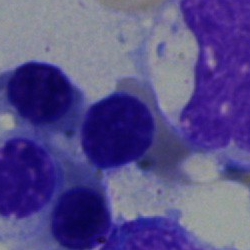 Cell — normoblast.